Bone marrow smear — 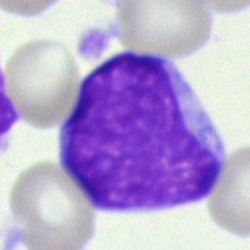Cell at the center identified as a blast.